Brightfield, 40× oil-immersion objective · bone marrow aspirate smear:
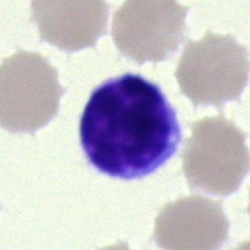
Morphology → lymphocyte.